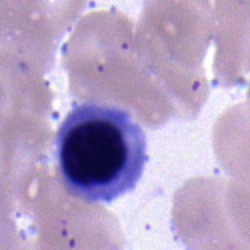

Showing a nucleated red blood cell.